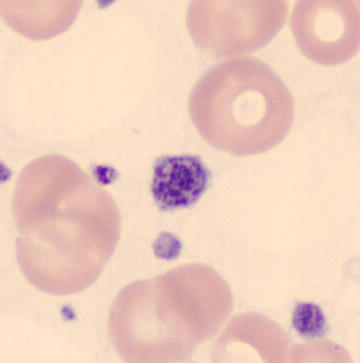

Q: What is this?
A: Thrombocyte.